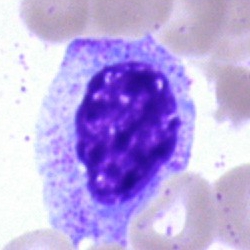

Q: What cell is this?
A: Myelocyte.